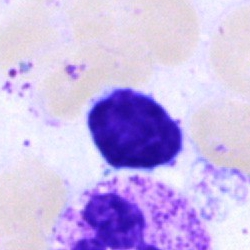
The cell shown is a lymphocyte.